Peripheral blood smear
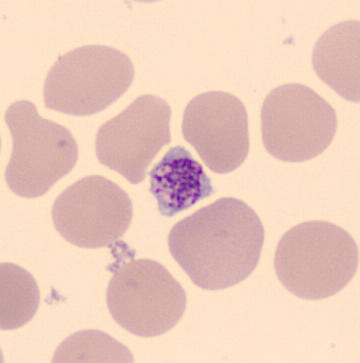Morphology consistent with a platelet.